Bone marrow aspirate smear.
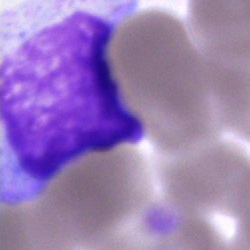 An unidentifiable cell.